Pappenheim-stained. 250×250 px. Bone marrow aspirate smear
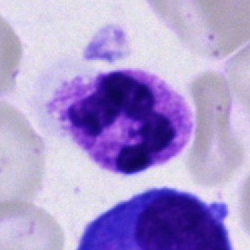The cell is polymorphonuclear neutrophil.